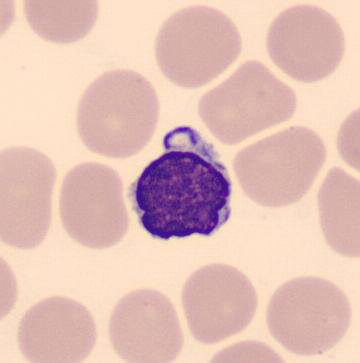Image size 360×363. MGG-stained. Peripheral blood smear. Q: What is shown here?
A: It is a lymphocyte.